Bone marrow aspirate smear: 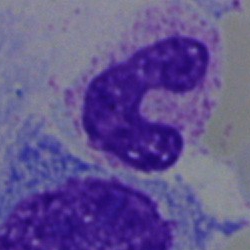Impression — stab cell.